Peripheral blood smear.
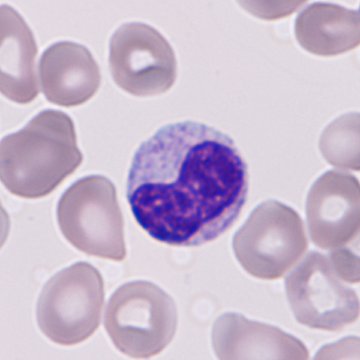Morphological class: granulocyte precursor.